Bone marrow smear. Single-cell crop — 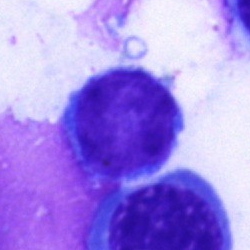
Specimen: bone marrow smear.
Cell type: lymphocyte.
Lineage: lymphoid.